Bone marrow aspirate smear. Cropped around one cell: 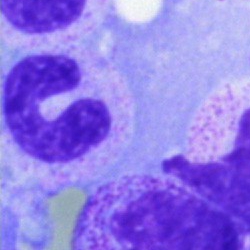
This is a stab cell.